Single-cell crop · bone marrow smear.
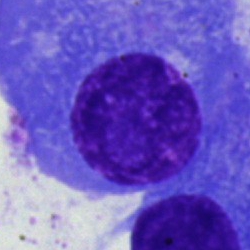
Showing a plasmacyte.